Bone marrow aspirate smear
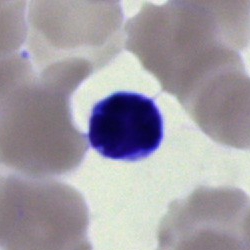 A lymphocyte.